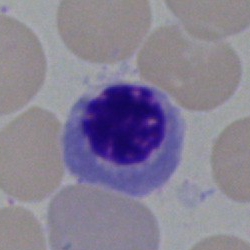

An erythroblast on a bone marrow smear.